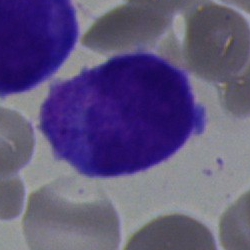 Morphological class — progranulocyte.